Bone marrow aspirate smear: 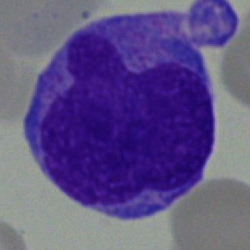 A monocyte.